40× objective, oil immersion. Pappenheim-stained. Bone marrow aspirate smear.
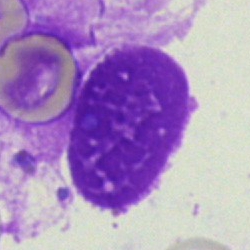

The morphological class is artefact.